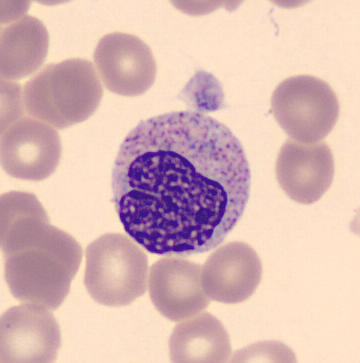 A metamyelocyte.